Bone marrow smear; brightfield, 40× oil-immersion objective — 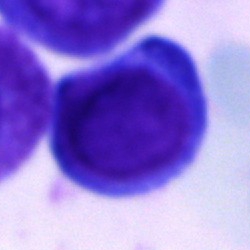
Morphology → proerythroblast.